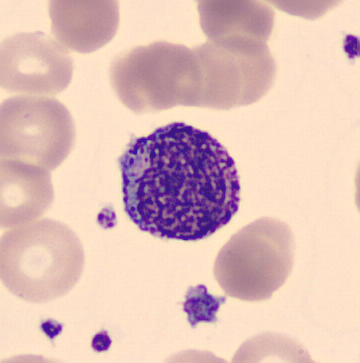Morphology → myelocyte.